Bone marrow smear
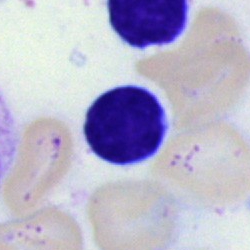 The cell shown is a lymphocyte.